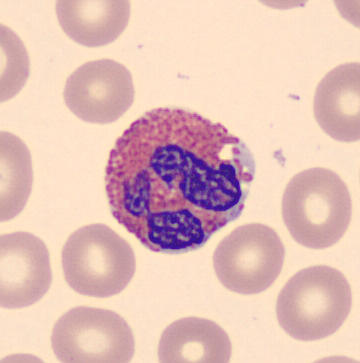 Preparation: Peripheral blood film.
Morphology — eosinophil.